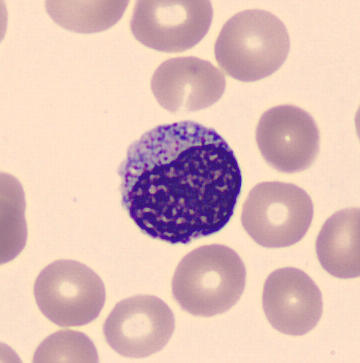 This is a myelocyte.